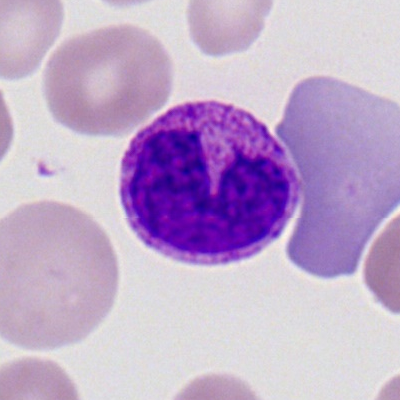

Specimen: peripheral blood smear.
Classification: basophil.
Lineage: myeloid.